40× objective, oil immersion. Bone marrow smear — 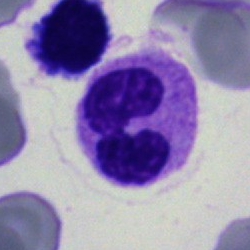
Q: What is the morphological classification of this cell?
A: This is a neutrophil (segmented).